May-Grünwald-Giemsa/Pappenheim stain. Bone marrow aspirate smear: 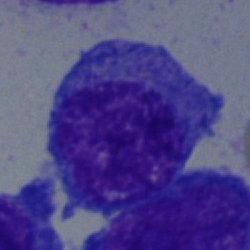Specimen: bone marrow aspirate smear.
Classification: blast.